40× oil immersion · bone marrow smear · cell of interest centered in the field
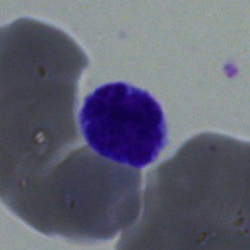

Q: Identify the cell.
A: This is a lymphocyte.